MGG-stained; bone marrow aspirate smear.
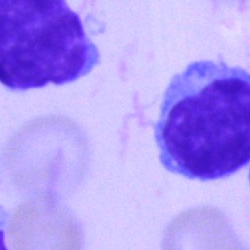Morphology consistent with a lymphocyte.